Bone marrow aspirate smear. 250×250 px.
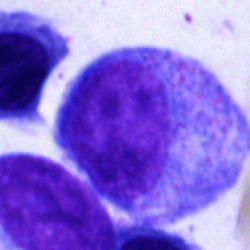
Morphology → progranulocyte.